250×250; bone marrow smear:
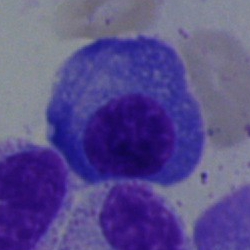{"cell_type": "plasmacyte", "lineage": "lymphoid"}